Bone marrow smear.
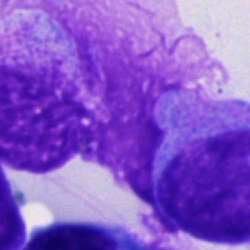
The cell shown is an artefact.